Bone marrow smear. 250×250:
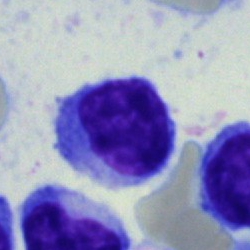

The morphological class is lymphocyte.